Bone marrow smear: 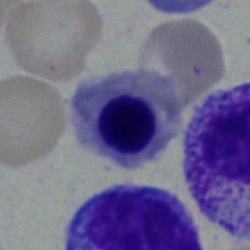This is a nucleated red cell.